Single-cell crop. Bone marrow aspirate smear:
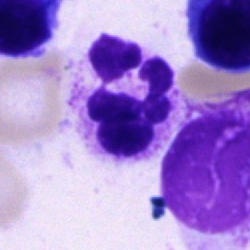Showing a neutrophil (segmented).